Bone marrow smear. 40× objective, oil immersion. 250×250: 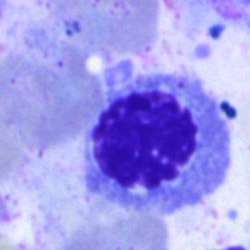
A nucleated red cell.